Bone marrow smear · single-cell crop · brightfield, 40× oil-immersion objective:
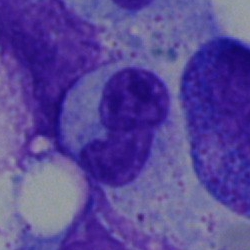
Q: What is shown here?
A: A band neutrophil.